Bone marrow aspirate smear:
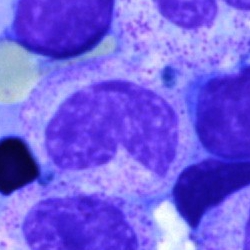
Morphological class = stab cell.